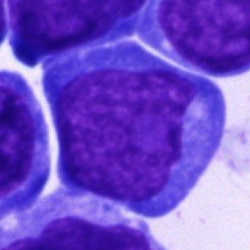

A blast cell.